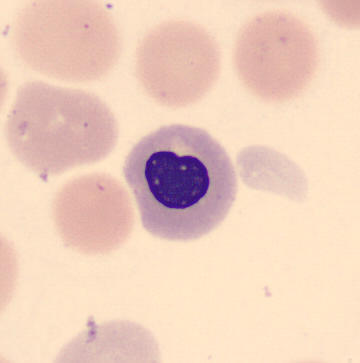
Showing a nucleated red blood cell. Peripheral blood film.